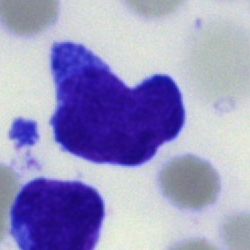Bone marrow aspirate smear, cell at the center — blast.